Bone marrow smear · image size 250×250 · cropped around one cell:
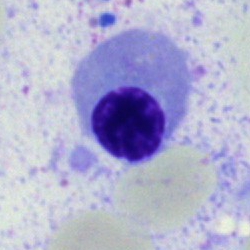

Impression — erythroblast.